Cell of interest centered in the field; peripheral blood smear.
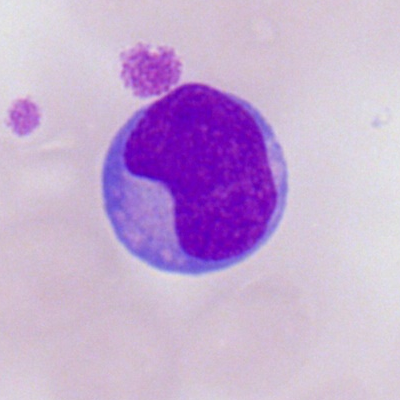{"cell_type": "myeloblast", "lineage": "myeloid"}